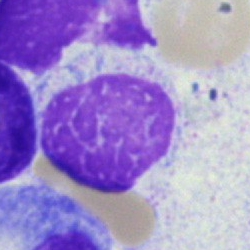 Morphology consistent with an artifact.